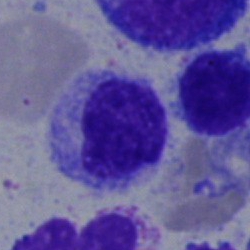

This is a lymphocyte.